May-Grünwald-Giemsa/Pappenheim stain; single-cell crop; bone marrow aspirate smear
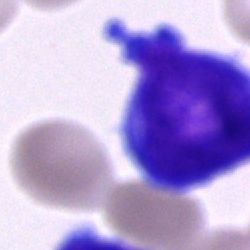A blast cell.